Bone marrow aspirate smear: 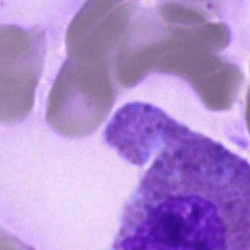Morphology — artefact.